Bone marrow aspirate smear:
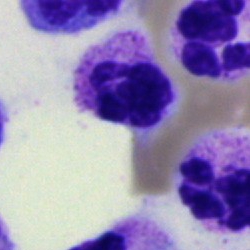
Specimen: bone marrow aspirate smear.
Morphological class: neutrophil (segmented).
Lineage: myeloid.